Bone marrow smear; cropped around one cell; 40× oil immersion.
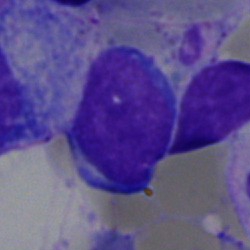

Classification: lymphocyte.